Bone marrow aspirate smear: 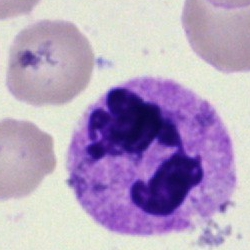Morphology consistent with a neutrophil (segmented).